Bone marrow smear:
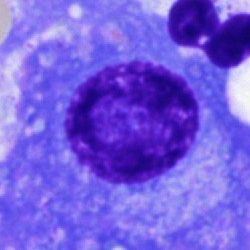This is a plasmacyte.